Bone marrow aspirate smear — 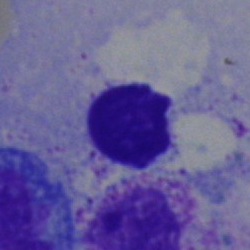Showing a lymphocyte.